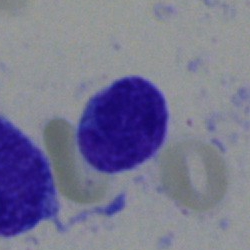 Morphology consistent with a lymphocyte.